Peripheral blood film; cropped around one cell; 100× oil immersion: 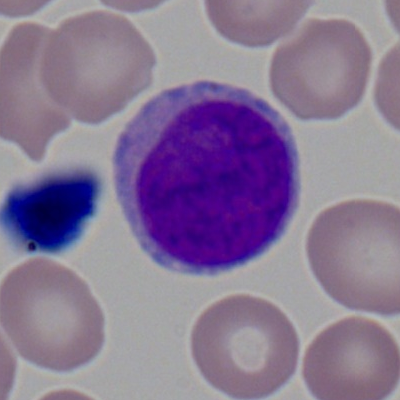

Q: What cell is this?
A: It is a myeloblast.